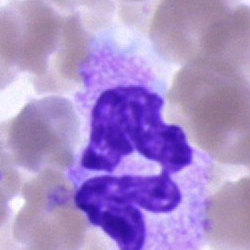 Showing a segmented neutrophil.